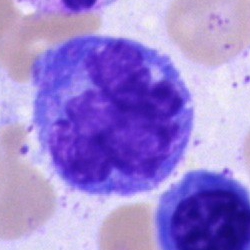 Cell at the center identified as a monocyte.